Peripheral blood smear.
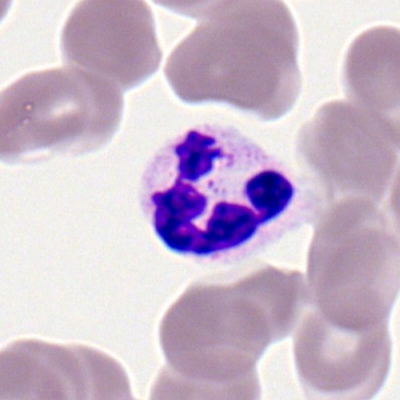

Specimen: peripheral blood smear.
Cell: polymorphonuclear neutrophil.